Bone marrow smear
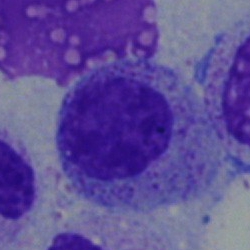The cell shown is a myelocyte.